Field centered on one cell · bone marrow smear — 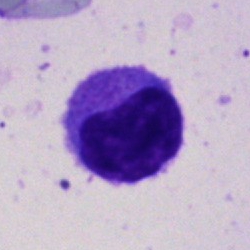Morphology — lymphocyte.